Bone marrow aspirate smear · 40× objective, oil immersion:
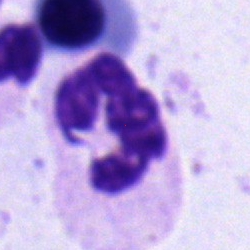 The cell shown is a segmented neutrophil.